Bone marrow smear. Brightfield microscopy, 40× oil immersion: 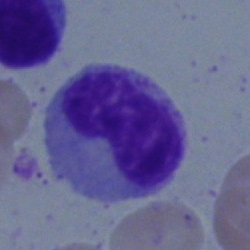This is a metamyelocyte.